Bone marrow aspirate smear; MGG-stained — 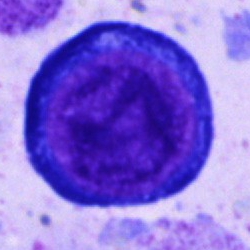 Cell at the center identified as a proerythroblast.